Bone marrow smear — 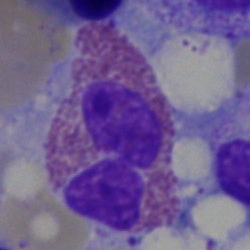 Morphology consistent with an eosinophil.